Bone marrow smear
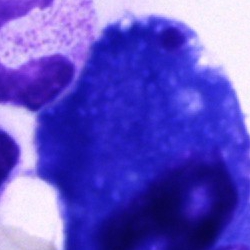
Classification: plasmacyte.